Bone marrow aspirate smear: 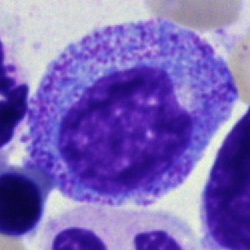
Morphological class — myelocyte.